Bone marrow aspirate smear — 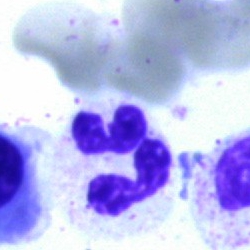Classification = polymorphonuclear neutrophil.